Cell of interest centered in the field · bone marrow aspirate smear: 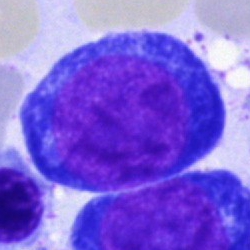 Cell at the center identified as a proerythroblast.